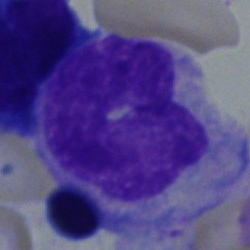 {"cell_type": "monocyte", "lineage": "myeloid"}